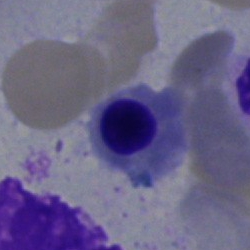
Q: What cell is this?
A: Normoblast.